Field centered on one cell. Bone marrow smear:
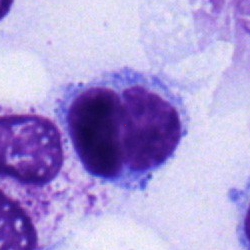Morphology → lymphocyte.